Bone marrow aspirate smear. 250 by 250 pixels. Pappenheim-stained: 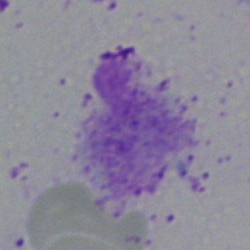 Impression → artifact.